Bone marrow smear. 40× oil immersion. May-Grünwald-Giemsa stain
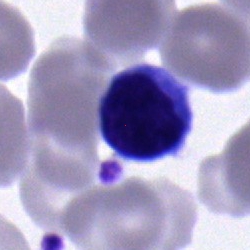A lymphocyte.